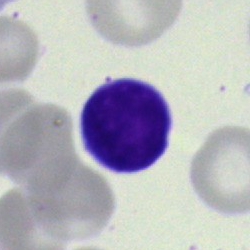Q: Identify the cell.
A: This is a lymphocyte.